Peripheral blood smear:
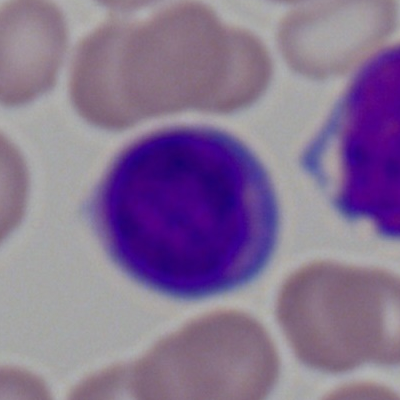
Showing a myeloid blast.